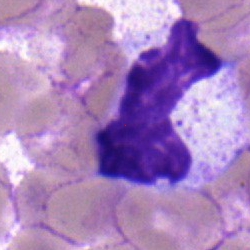

Classification — band-form neutrophil.